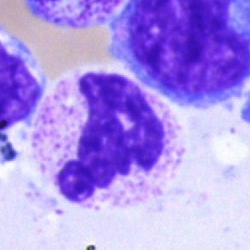
Q: What type of cell is this?
A: It is a segmented neutrophil.